Bone marrow smear; 250×250 px:
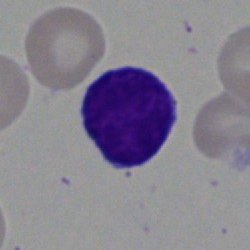 This is a lymphocyte.